40× oil immersion · image size 250×250 · bone marrow smear:
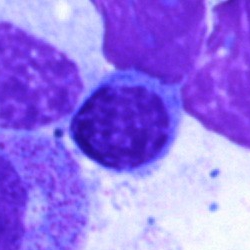Cell at the center identified as a lymphocyte.